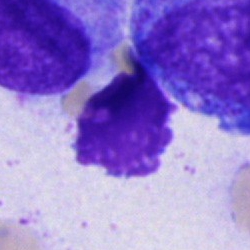Impression — artefact.